Brightfield, 40× oil-immersion objective; bone marrow smear; field centered on one cell
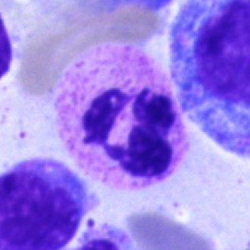
Morphology consistent with a neutrophil (segmented).